Bone marrow smear
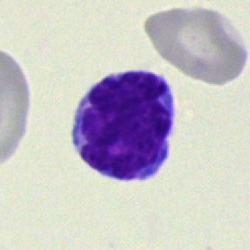Showing a lymphocyte.